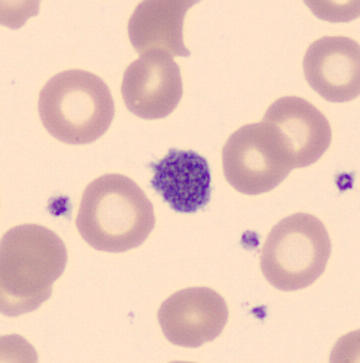

Specimen: peripheral blood smear.
Classification: thrombocyte.